40× objective, oil immersion. Bone marrow smear:
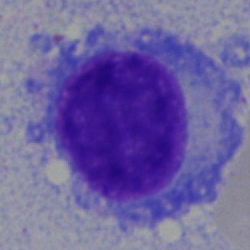
The cell type is plasma cell.